Bone marrow smear.
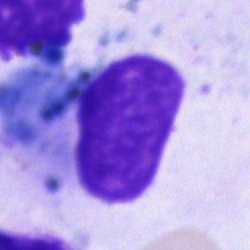
Specimen: bone marrow smear.
Morphological class: artifact.